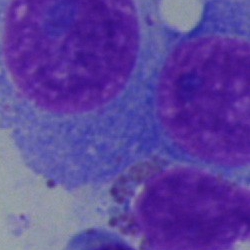Showing a plasmacyte.